40× oil immersion; bone marrow smear; cropped around one cell
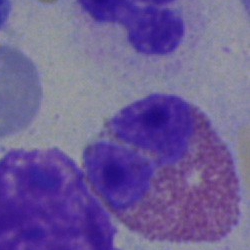Impression — eosinophil.